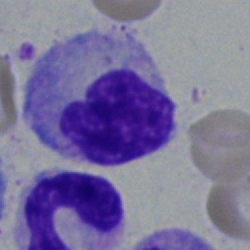

Cell at the center identified as a monocyte.